Bone marrow aspirate smear — 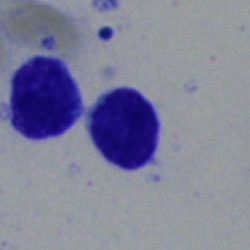{"cell_type": "lymphocyte"}